Brightfield microscopy, 40× oil immersion; bone marrow smear; 250 by 250 pixels: 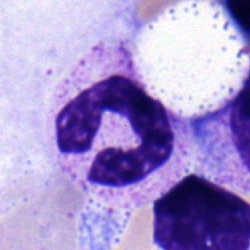 A band neutrophil.